Bone marrow aspirate smear; MGG-stained:
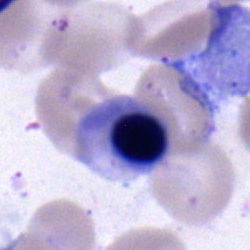
Specimen: bone marrow aspirate smear.
Classification: nucleated red cell.
Lineage: erythroid.